Bone marrow aspirate smear.
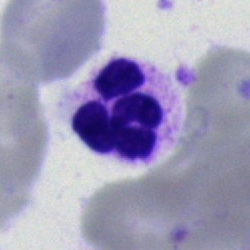

Impression → segmented neutrophil.